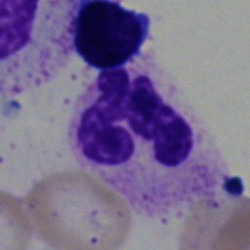

Polymorphonuclear neutrophil.